Bone marrow aspirate smear
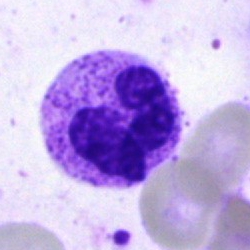
Morphology → polymorphonuclear neutrophil.